Bone marrow smear — 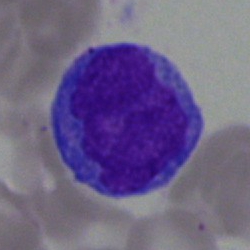
Morphology consistent with a blast.